250×250. Single-cell crop. Bone marrow aspirate smear: 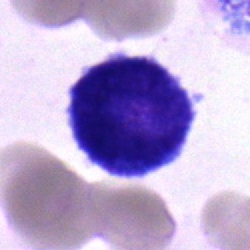

Blast.